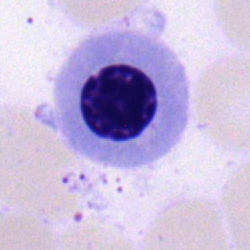

This is a nucleated red cell.